Bone marrow aspirate smear.
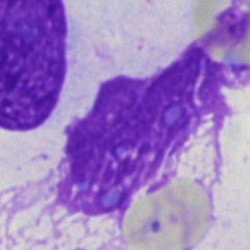

{"cell_type": "artifact"}